Bone marrow smear
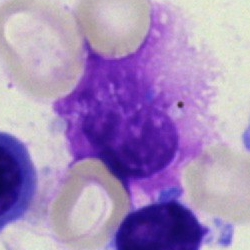 Q: What is shown here?
A: An artifact.